Bone marrow aspirate smear:
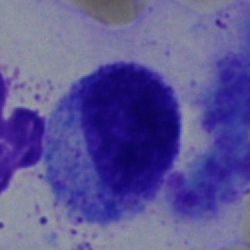

Cell — myelocyte.